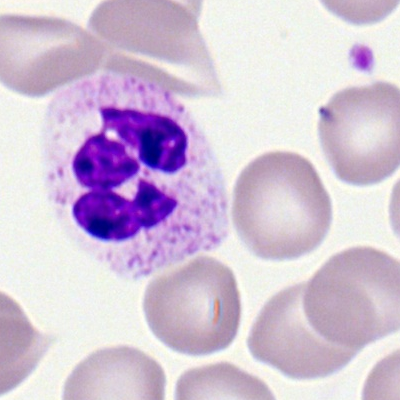

Cell type = segmented neutrophil.